Peripheral blood smear: 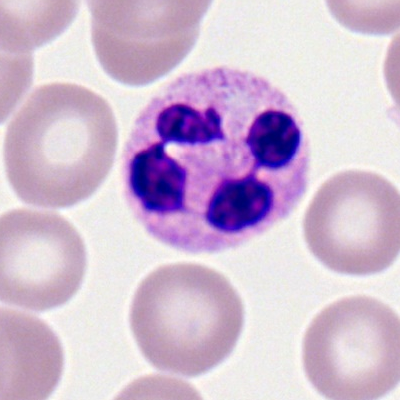

Morphology consistent with a segmented neutrophil.